Bone marrow aspirate smear.
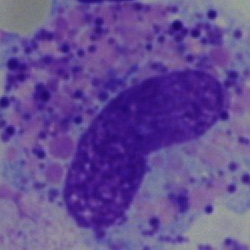
Showing a cell not matching the other categories.